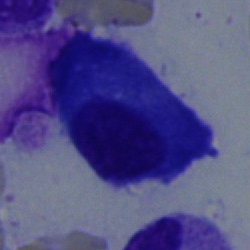

Morphology → plasmacyte.